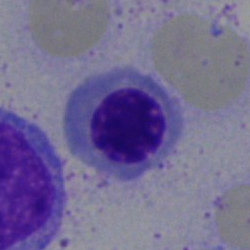Q: What type of cell is this?
A: This is a normoblast.